Bone marrow aspirate smear:
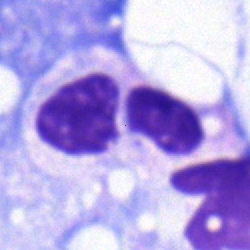
A neutrophil (segmented).